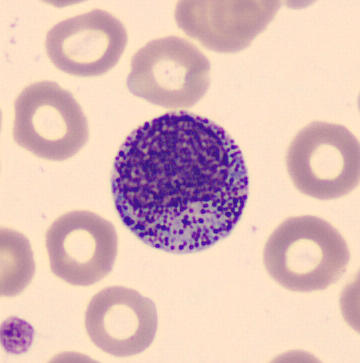 Peripheral blood smear.

Myelocyte.